Bone marrow smear.
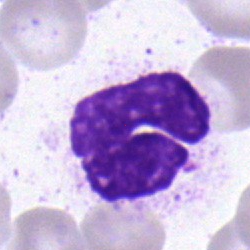The cell shown is a segmented neutrophil.